Bone marrow aspirate smear:
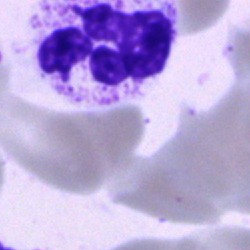
This is a polymorphonuclear neutrophil.